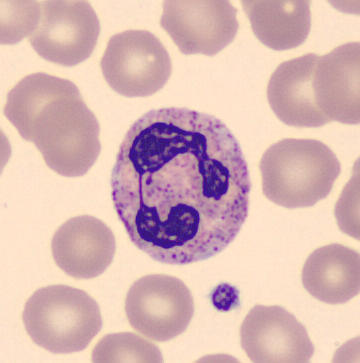
Acquisition: Automated cell imaging (CellaVision DM96); peripheral blood smear.

Q: What is this?
A: This is a polymorphonuclear neutrophil.